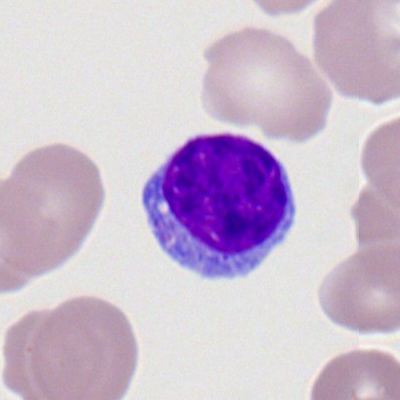
Specimen: peripheral blood film.
Cell type: typical lymphocyte.
Lineage: lymphoid.